Brightfield microscopy, 40× oil immersion · bone marrow smear:
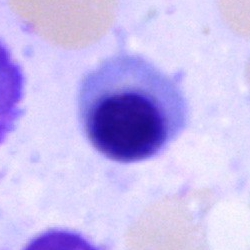

Showing a normoblast.